Bone marrow smear · field centered on one cell
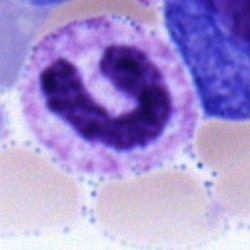 Q: What is shown here?
A: This is a band-form neutrophil.